Bone marrow smear.
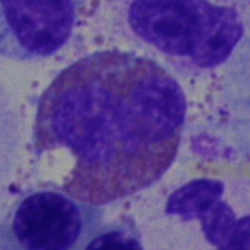 Q: Identify the cell.
A: This is an eosinophilic granulocyte.